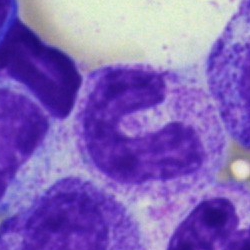
A neutrophil (band).